Bone marrow smear: 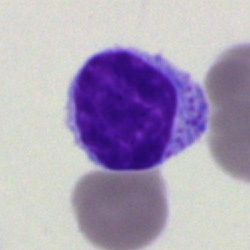This is a lymphocyte.